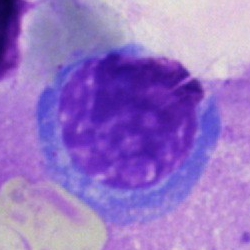Morphological class: nucleated red cell.